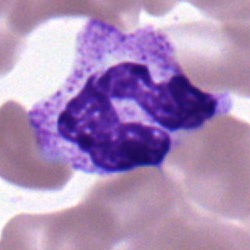

Bone marrow smear showing a neutrophil (segmented).